Bone marrow aspirate smear
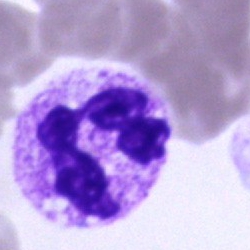
The cell shown is a segmented neutrophil.